Bone marrow smear; 250×250: 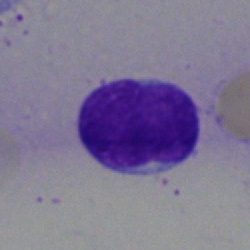The cell shown is a lymphocyte.